MGG-stained. Bone marrow smear — 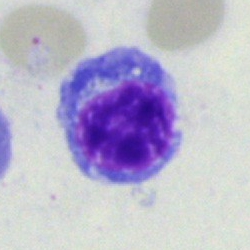 {"cell_type": "erythroblast", "lineage": "erythroid"}